MGG-stained. Bone marrow aspirate smear. Brightfield, 40× oil-immersion objective.
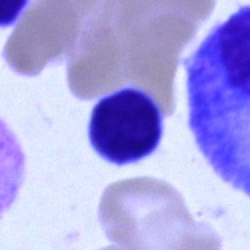

Showing a lymphocyte.